Peripheral blood smear. Cropped around one cell. M8 digital microscope (Precipoint), 100× oil immersion
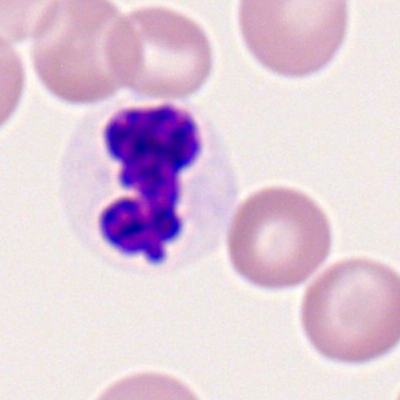Impression → segmented neutrophil.